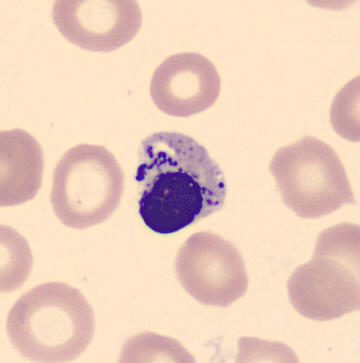

Morphology — normoblast. Acquisition: Peripheral blood film.